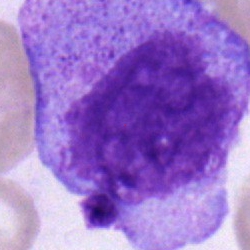Morphological class = promyelocyte.